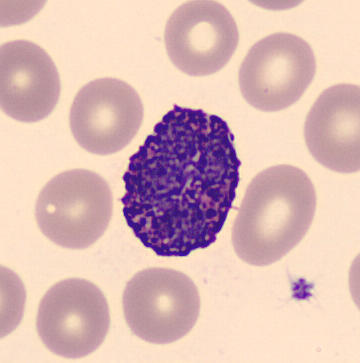

The cell type is basophilic granulocyte. Peripheral blood film. 360×363 px. Automated cell imaging (CellaVision DM96).